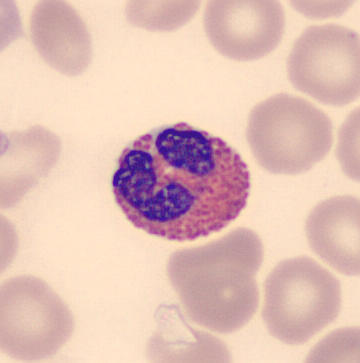Acquisition: 360×363. Peripheral blood film. CellaVision DM96.

Morphology consistent with an eosinophil.